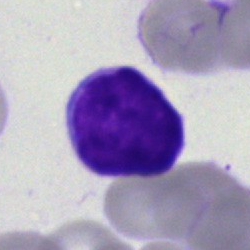 Single-cell crop from a bone marrow smear: lymphocyte.